Bone marrow aspirate smear; field centered on one cell; MGG-stained — 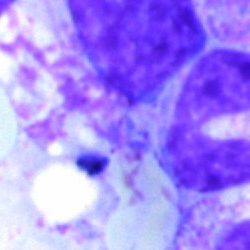Classification = stab cell.